360 by 363 pixels · peripheral blood film.
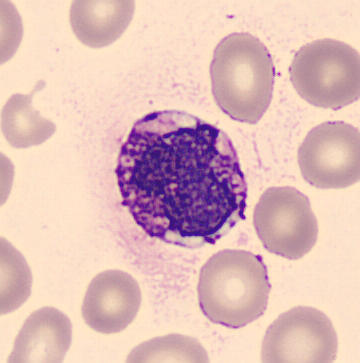
The cell shown is a basophil.